Bone marrow smear:
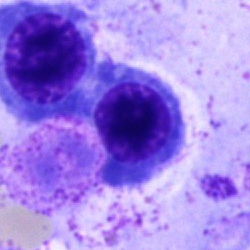

Q: What cell is this?
A: This is a nucleated red blood cell.